Bone marrow smear — 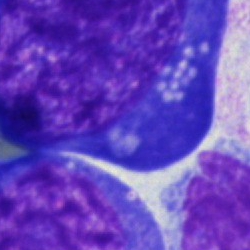

Morphology consistent with a pronormoblast.